May-Grünwald-Giemsa stain; bone marrow aspirate smear; cell of interest centered in the field: 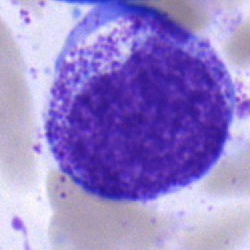 Cell type: myelocyte.